Bone marrow aspirate smear; image size 250×250
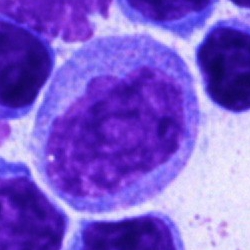Morphological class — monocyte.